Peripheral blood smear: 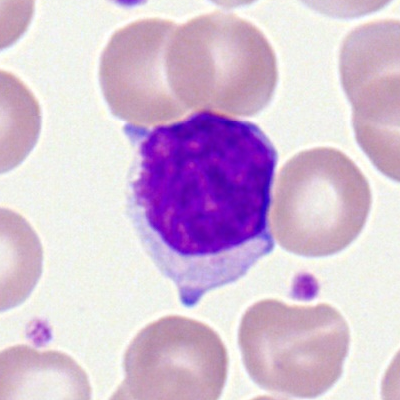
Specimen: peripheral blood smear.
Classification: typical lymphocyte.
Lineage: lymphoid.